May-Grünwald-Giemsa/Pappenheim stain. Brightfield microscopy, 40× oil immersion. Bone marrow smear:
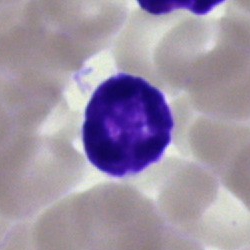 Specimen: bone marrow smear.
Cell type: lymphocyte.
Lineage: lymphoid.